Bone marrow aspirate smear
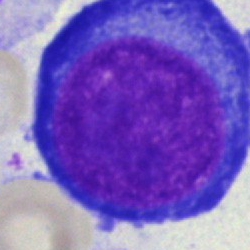
Morphology consistent with a proerythroblast.